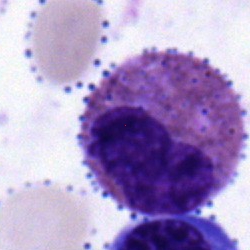Morphology — eosinophilic granulocyte.